Bone marrow aspirate smear:
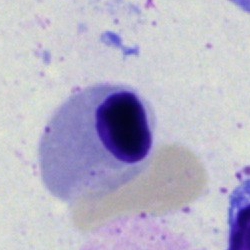

{"cell_type": "normoblast", "lineage": "erythroid"}